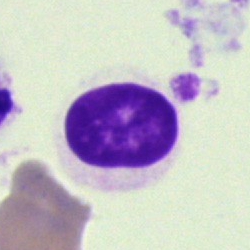

Morphology consistent with an artifact.